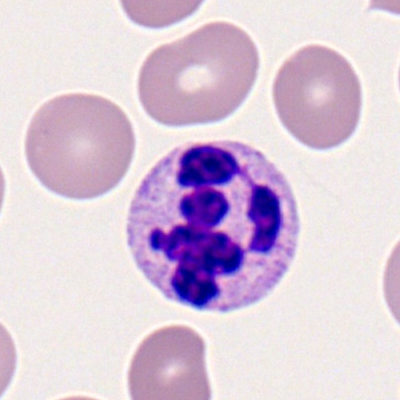Cell type = polymorphonuclear neutrophil.